Peripheral blood smear
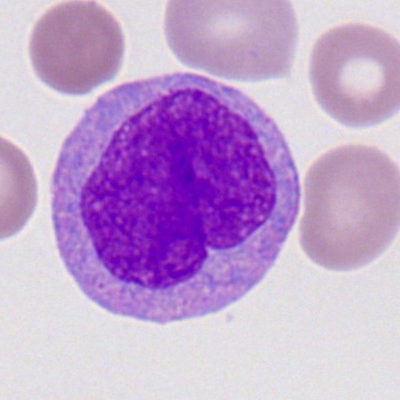

Cell at the center identified as a myeloblast.